Bone marrow aspirate smear · 40× objective, oil immersion
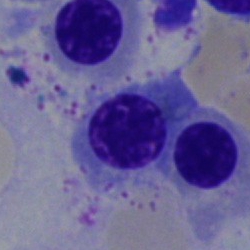This is a normoblast.